Field centered on one cell · bone marrow smear
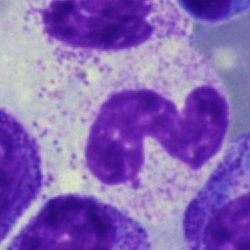
Morphology consistent with a stab cell.